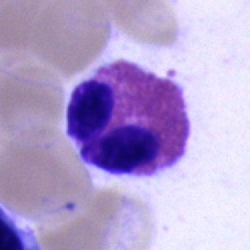 {"cell_type": "eosinophil", "lineage": "myeloid"}